Bone marrow smear — 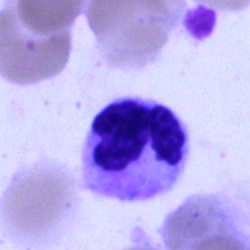{"cell_type": "polymorphonuclear neutrophil", "lineage": "myeloid"}